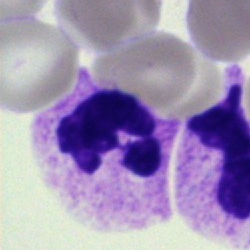
Impression — neutrophil (segmented).